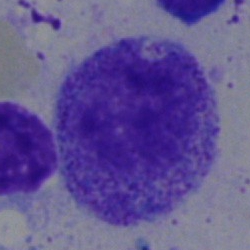
Specimen: bone marrow smear.
Cell: myelocyte.
Lineage: myeloid.